400 by 400 pixels. Peripheral blood film
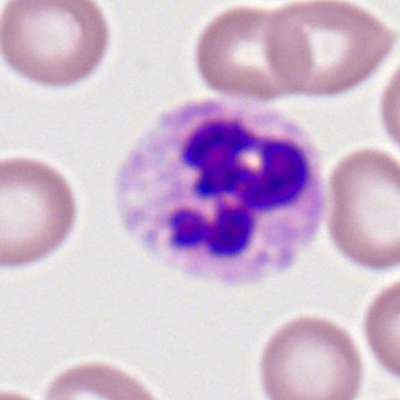 Showing a polymorphonuclear neutrophil.